Bone marrow smear · brightfield, 40× oil-immersion objective · MGG-stained
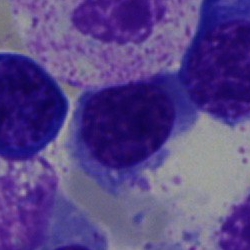 Specimen: bone marrow smear.
Cell type: normoblast.